Romanowsky-type stain. Peripheral blood smear — 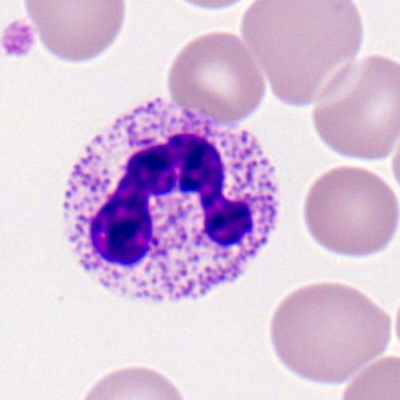Morphology consistent with a polymorphonuclear neutrophil.